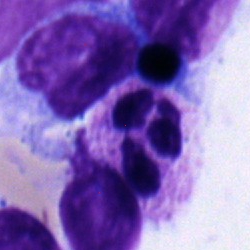

Morphology — neutrophil (segmented).